Bone marrow aspirate smear: 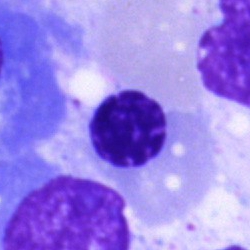 Q: What is shown here?
A: It is a nucleated red blood cell.